Peripheral blood film. Romanowsky-stained. M8 digital microscope (Precipoint), 100× oil immersion
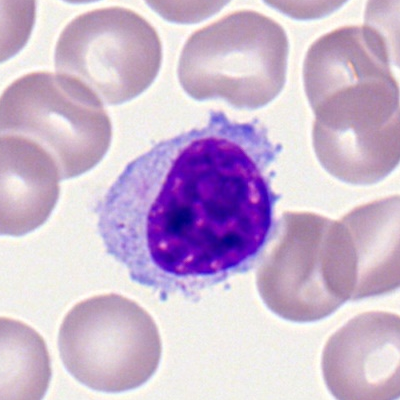

Morphology — lymphocyte.